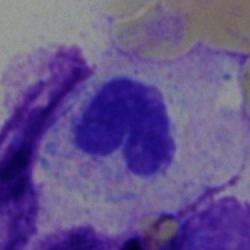
Bone marrow smear showing a stab cell.